Bone marrow aspirate smear: 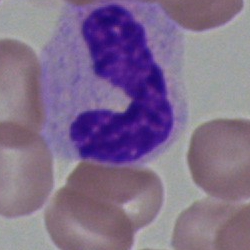Q: What is shown here?
A: This is a stab cell.